Bone marrow aspirate smear:
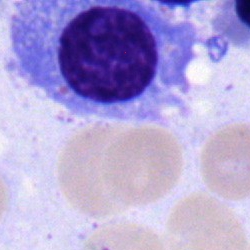Cell type — plasmacyte.